Bone marrow aspirate smear; field centered on one cell
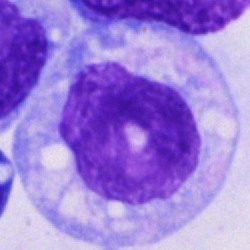
Q: What type of cell is this?
A: It is an unidentifiable cell.